Bone marrow smear · 250×250 — 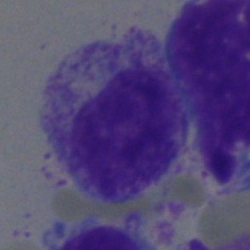

Impression → myelocyte.